Bone marrow aspirate smear: 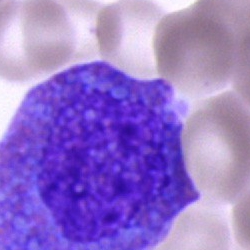The cell shown is an eosinophilic granulocyte.